Field centered on one cell. 40× objective, oil immersion. Bone marrow aspirate smear: 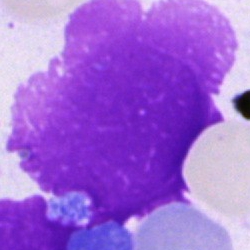 The classification is artifact.